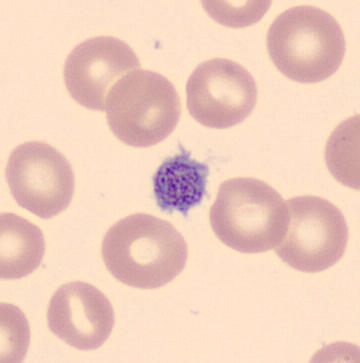

Classification = platelet (thrombocyte).

Peripheral blood film.